Romanowsky-stained · single-cell crop · peripheral blood film — 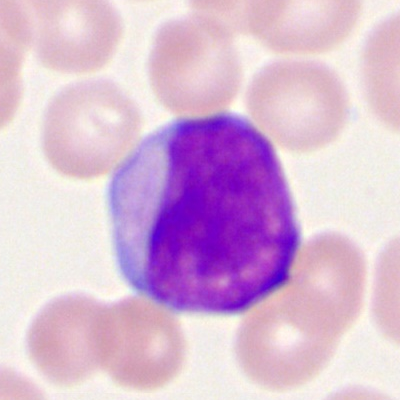Cell type: myeloid blast.